Bone marrow smear:
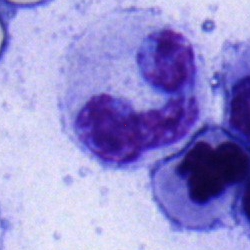

Morphological class: stab cell.